Bone marrow smear
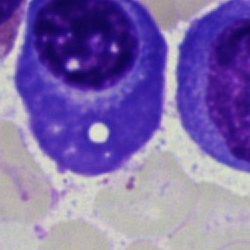

Morphology → plasma cell.